Bone marrow smear: 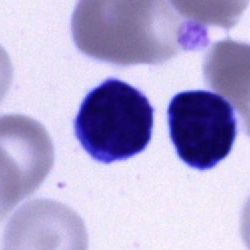 Specimen: bone marrow smear.
Morphological class: lymphocyte.
Lineage: lymphoid.